Bone marrow aspirate smear · cell of interest centered in the field — 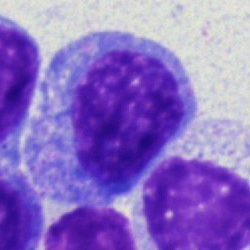
Cell type = promyelocyte.